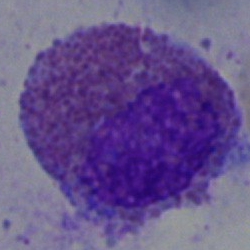Q: Identify the cell.
A: It is an eosinophil.